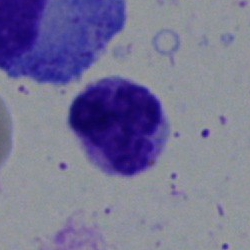
The cell shown is a monocyte.